Bone marrow smear · brightfield microscopy, 40× oil immersion · cell of interest centered in the field:
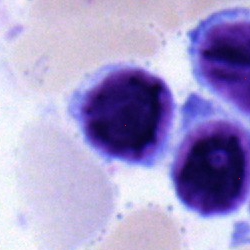 Impression — lymphocyte.